MGG-stained; bone marrow aspirate smear: 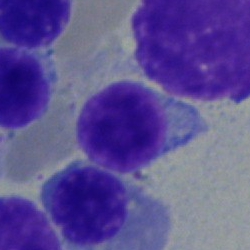

Cell type: lymphocyte.